Brightfield, 40× oil-immersion objective · bone marrow smear — 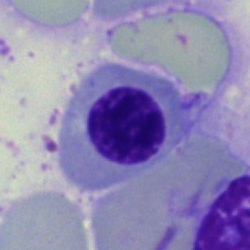

A nucleated red cell.